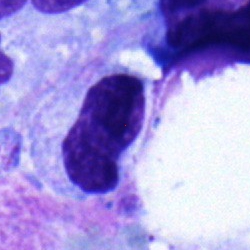Cell type = band neutrophil.